Cell of interest centered in the field · bone marrow smear
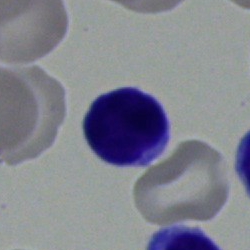

Showing a lymphocyte.